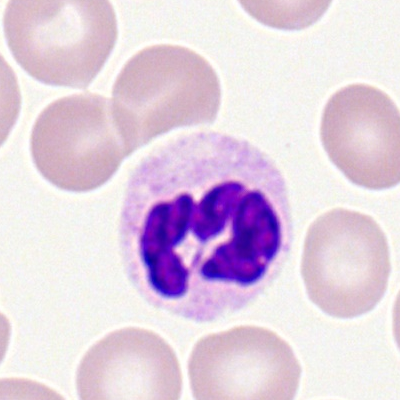
Single-cell crop from a peripheral blood smear: polymorphonuclear neutrophil.